Bone marrow smear · cropped around one cell:
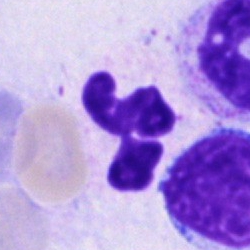 Classification: neutrophil (segmented).